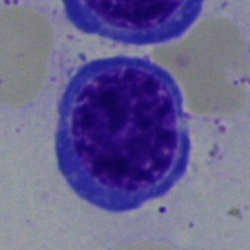Bone marrow smear showing a nucleated red cell.